Bone marrow smear. May-Grünwald-Giemsa stain
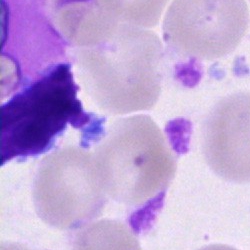

Cell — lymphocyte.